Bone marrow smear:
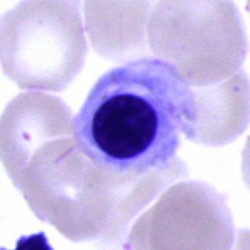Erythroblast.